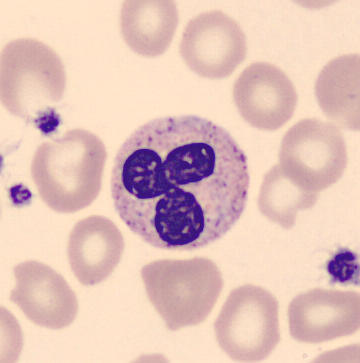
Specimen: peripheral blood smear.
Classification: polymorphonuclear neutrophil.
Lineage: myeloid.